May-Grünwald-Giemsa/Pappenheim stain. Bone marrow smear. 40× objective, oil immersion — 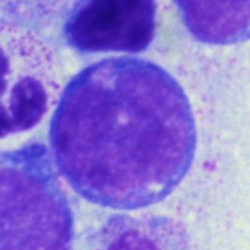
Specimen: bone marrow smear.
Cell: blast.